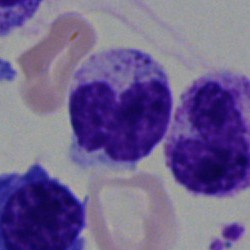 Impression — segmented neutrophil.